Bone marrow aspirate smear. May-Grünwald-Giemsa/Pappenheim stain — 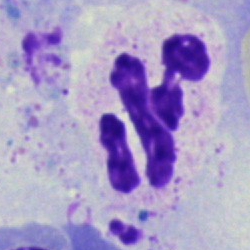
Morphology consistent with a segmented neutrophil.